Peripheral blood film — 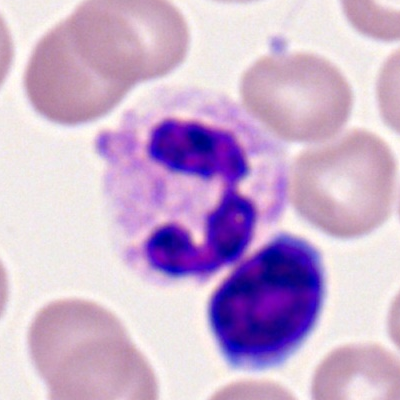
Cell at the center identified as a segmented neutrophil.